Bone marrow smear — 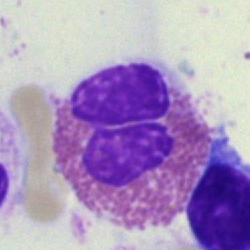

Classification = eosinophilic granulocyte.